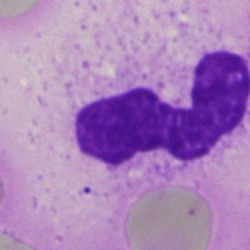
Specimen: bone marrow aspirate smear.
Classification: neutrophil (segmented).
Lineage: myeloid.